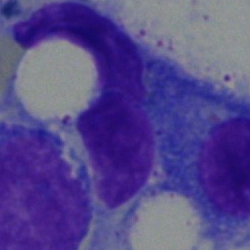 This is a plasma cell.